Bone marrow smear:
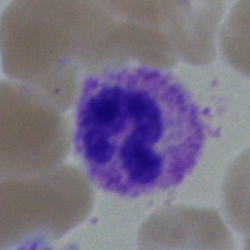Cell = polymorphonuclear neutrophil.